May-Grünwald-Giemsa/Pappenheim stain. Bone marrow smear:
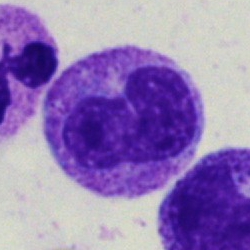
The cell type is metamyelocyte.